Bone marrow aspirate smear. Brightfield microscopy, 40× oil immersion. Cell of interest centered in the field: 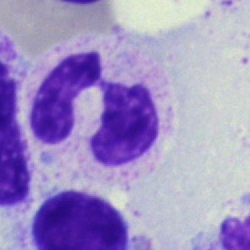
Impression → neutrophil (segmented).